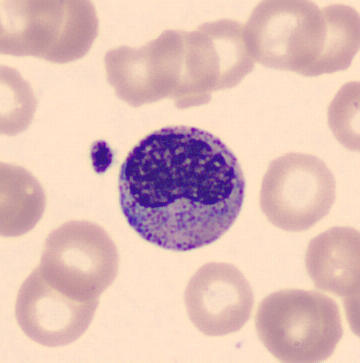
Peripheral blood film.
The cell shown is a metamyelocyte.